Bone marrow aspirate smear; 250 by 250 pixels
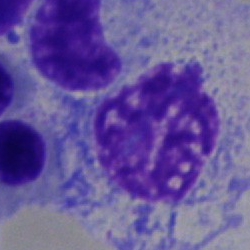
Morphology consistent with an artifact.